Bone marrow aspirate smear: 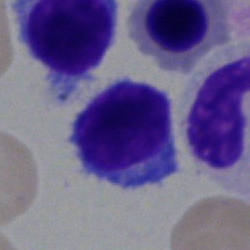 A lymphocyte.